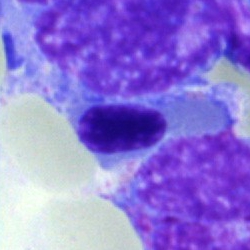 Classification: erythroblast.